Bone marrow smear.
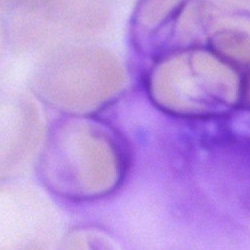Cell at the center identified as an artifact.